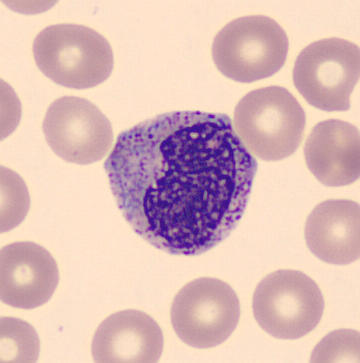
A myelocyte.